Bone marrow aspirate smear
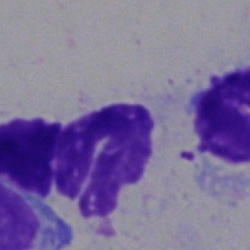Cell type — polymorphonuclear neutrophil.